Bone marrow smear
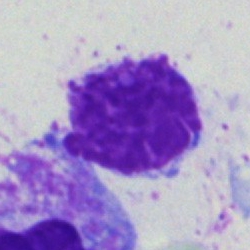 Cell = artifact.